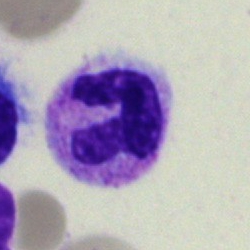 {"cell_type": "segmented neutrophil"}